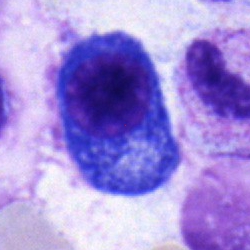
{"cell_type": "plasmacyte", "lineage": "lymphoid"}